May-Grünwald-Giemsa stain. Bone marrow smear. Brightfield microscopy, 40× oil immersion.
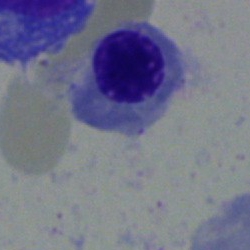
Cell — erythroblast.